Bone marrow smear: 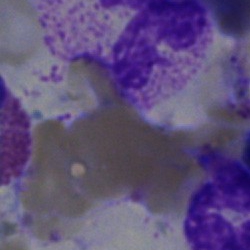

An artifact.